Bone marrow aspirate smear: 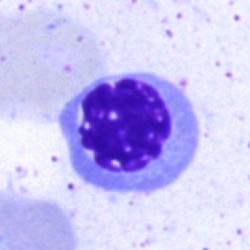
Morphological class: normoblast.